Bone marrow smear
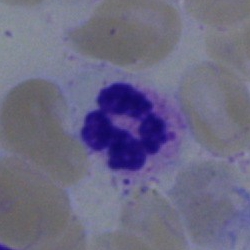

Showing a neutrophil (segmented).